Bone marrow aspirate smear — 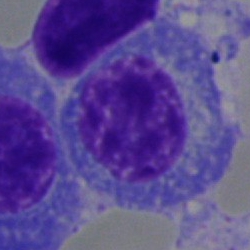

Cell type = plasma cell.